Bone marrow aspirate smear — 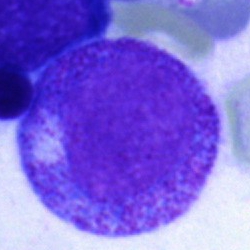
Impression — progranulocyte.